Peripheral blood smear. Single-cell crop.
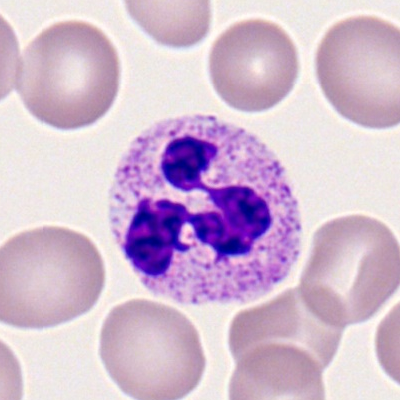

This is a polymorphonuclear neutrophil.